Bone marrow smear — 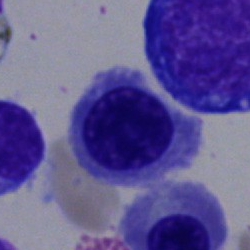
The cell shown is a normoblast.